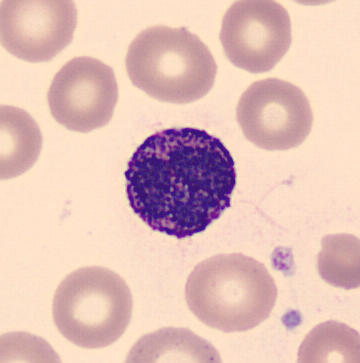 360×363 px; peripheral blood film.
Identified as a basophilic granulocyte.